Cell of interest centered in the field · brightfield microscopy, 40× oil immersion · bone marrow smear — 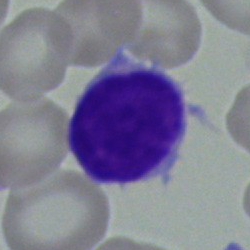Lymphocyte.